Bone marrow smear: 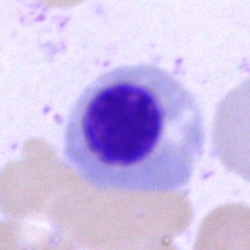Q: Identify the cell.
A: This is a nucleated red blood cell.